400 by 400 pixels; peripheral blood film.
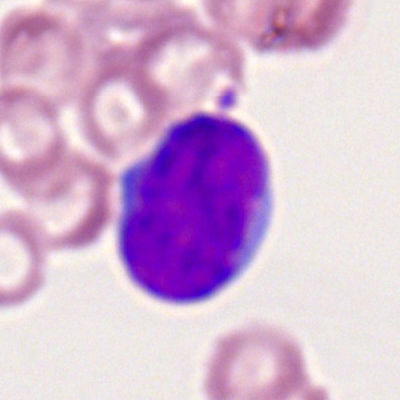 The cell shown is a myeloid blast.